Bone marrow smear; May-Grünwald-Giemsa/Pappenheim stain
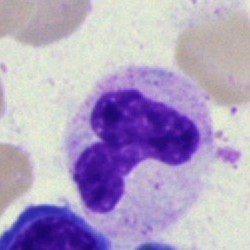

Cell at the center identified as a neutrophil (segmented).